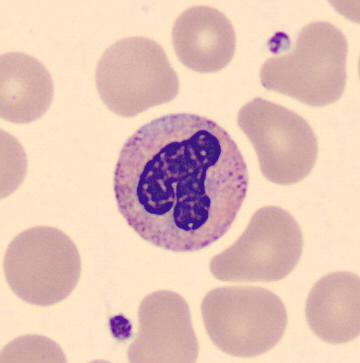Band neutrophil.
Preparation: Peripheral blood film.